Bone marrow smear. 40× oil immersion: 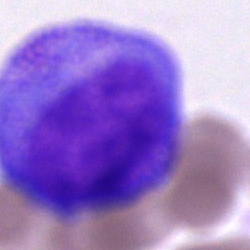 A progranulocyte.